Bone marrow smear; Pappenheim-stained
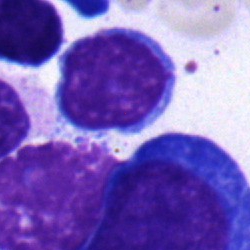 Cell — lymphocyte.